Bone marrow smear — 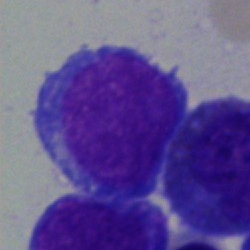

{"cell_type": "blast cell"}